Bone marrow smear:
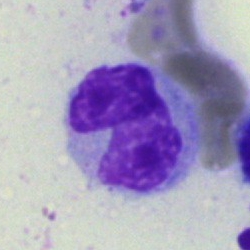

Q: What cell is this?
A: A monocyte.